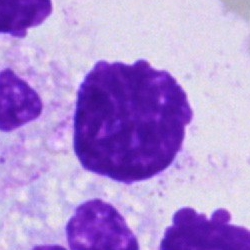Specimen: bone marrow smear.
Classification: artifact.